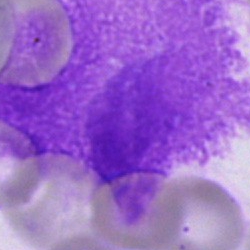
Cell at the center identified as an artefact.